Bone marrow aspirate smear
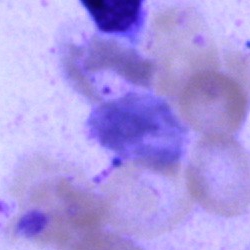
Morphology consistent with an artefact.